Bone marrow smear. Image size 250×250
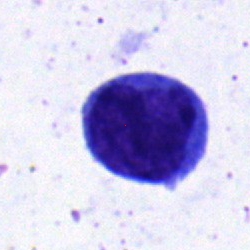 Q: Identify the cell.
A: This is a lymphocyte.